Bone marrow aspirate smear. Image size 250×250 — 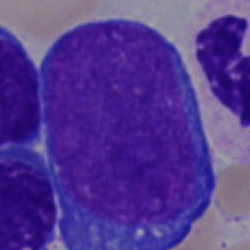 Morphology — blast.